Peripheral blood film. Romanowsky stain
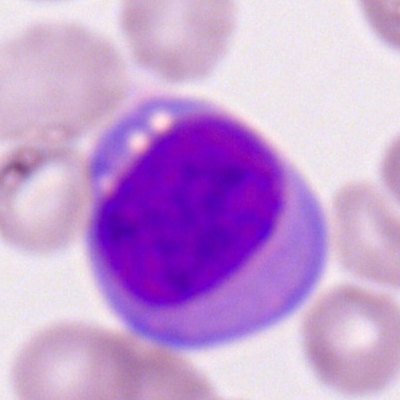Morphology — myeloid blast.